Peripheral blood smear:
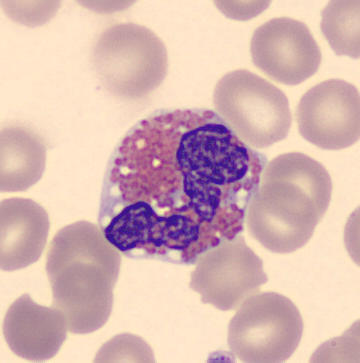 Cell: eosinophilic granulocyte.